Bone marrow smear:
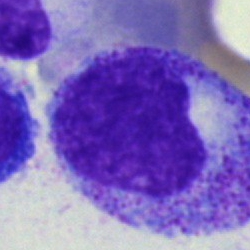

Specimen: bone marrow smear.
Morphological class: progranulocyte.